Bone marrow smear: 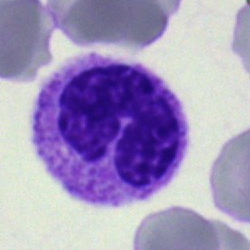
Cell at the center identified as a band neutrophil.